Single-cell crop · bone marrow aspirate smear · 250×250: 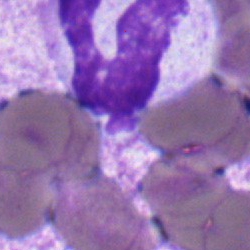
A neutrophil (segmented).